Bone marrow smear.
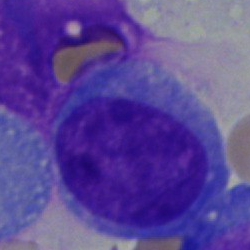
Morphology consistent with a blast.